100× objective, oil immersion. Peripheral blood smear. Romanowsky-stained
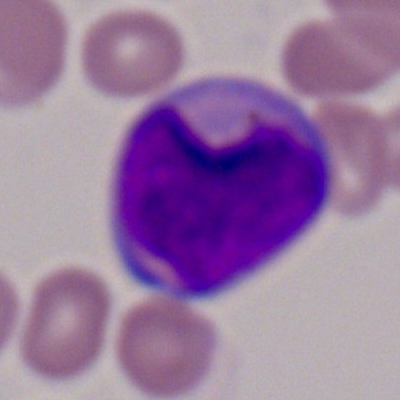 A myeloid blast.